Bone marrow aspirate smear — 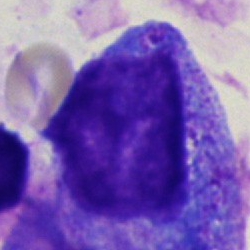 The cell type is promyelocyte.